Bone marrow aspirate smear:
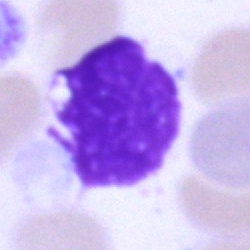

Cell at the center identified as an artifact.